Bone marrow aspirate smear
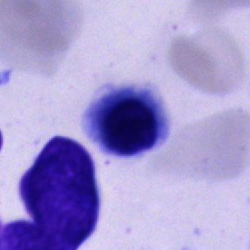

Specimen: bone marrow aspirate smear.
Cell type: unidentifiable cell.